Bone marrow aspirate smear · 250 by 250 pixels:
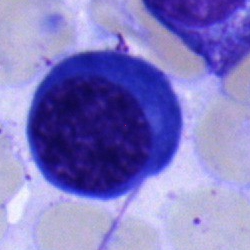

Showing a plasmacyte.